Peripheral blood smear:
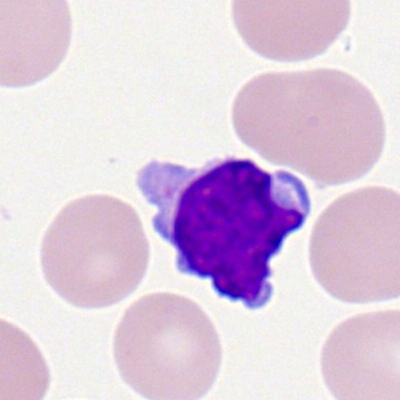Specimen: peripheral blood smear.
Cell type: lymphocyte.